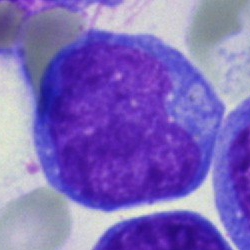
{"cell_type": "blast cell"}